Peripheral blood smear:
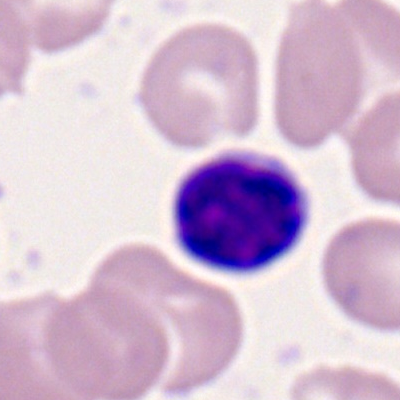
Specimen: peripheral blood film.
Cell type: typical lymphocyte.
Lineage: lymphoid.